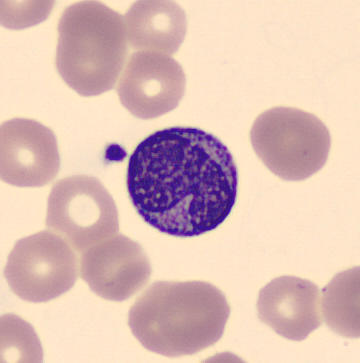Image: Peripheral blood smear.

Impression — metamyelocyte.